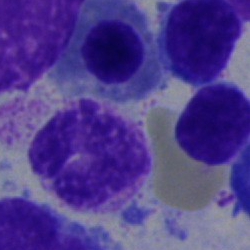

The cell is erythroblast.